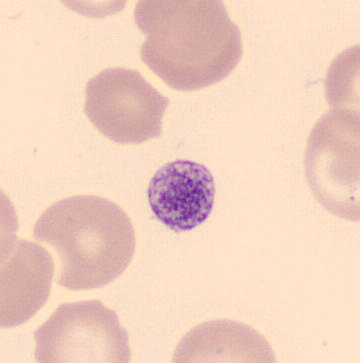
A platelet. Acquisition: Peripheral blood film · May-Grünwald-Giemsa-stained · 360 by 363 pixels.